250×250 px; brightfield, 40× oil-immersion objective; bone marrow smear — 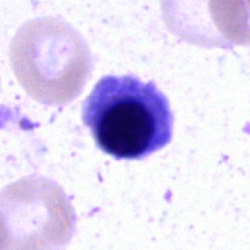
Normoblast.